Bone marrow smear; brightfield microscopy, 40× oil immersion:
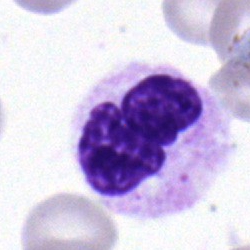A neutrophil (segmented).